Brightfield, 40× oil-immersion objective. Bone marrow smear: 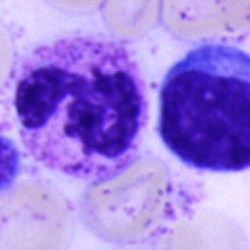Specimen: bone marrow aspirate smear.
Cell: segmented neutrophil.
Lineage: myeloid.